May-Grünwald-Giemsa/Pappenheim stain · bone marrow smear:
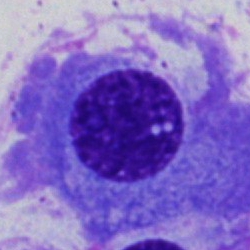 Showing a plasmacyte.